Bone marrow aspirate smear.
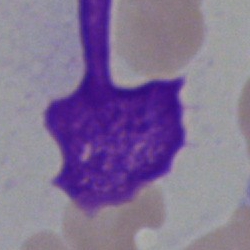An artefact.